Peripheral blood film; cell of interest centered in the field; May Grünwald-Giemsa stain
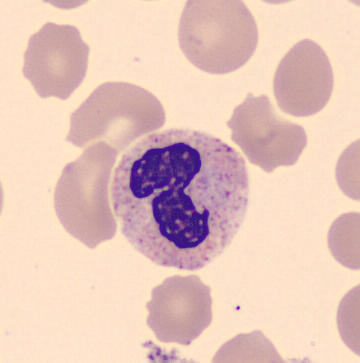Q: Identify the cell.
A: This is a segmented neutrophil.